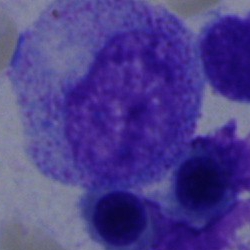
Cell at the center identified as a promyelocyte.